Bone marrow smear
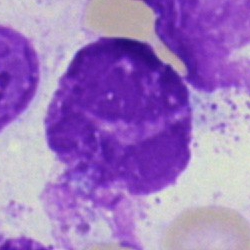

Morphology — artifact.